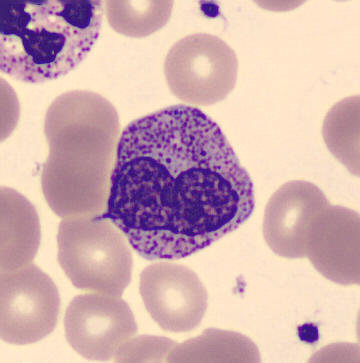

Q: What type of cell is this?
A: Metamyelocyte.